Brightfield microscopy, 40× oil immersion · single-cell crop · bone marrow smear:
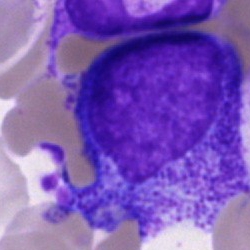 Morphology → promyelocyte.